Bone marrow smear.
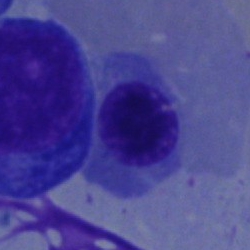

A nucleated red cell.